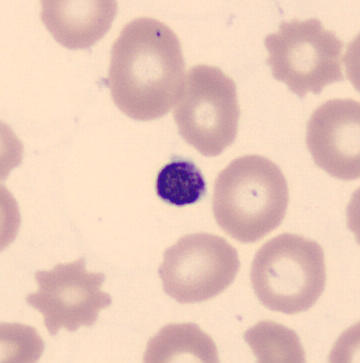 Impression → platelet.
May-Grünwald-Giemsa-stained · peripheral blood film.